Bone marrow smear.
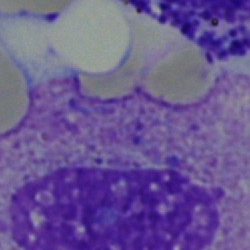

Morphology consistent with an other cell.